250×250. Bone marrow smear. Brightfield, 40× oil-immersion objective
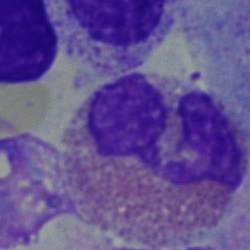
Q: Which cell type is shown here?
A: This is an eosinophil.